Bone marrow aspirate smear.
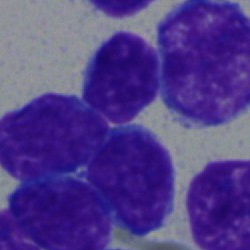 Cell — lymphocyte.